Bone marrow aspirate smear. May-Grünwald-Giemsa/Pappenheim stain
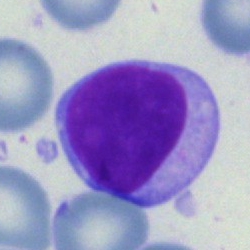

Q: What is the morphological classification of this cell?
A: It is a lymphocyte.